40× oil immersion. Bone marrow aspirate smear: 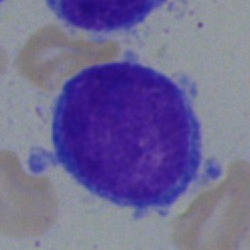
Blast.